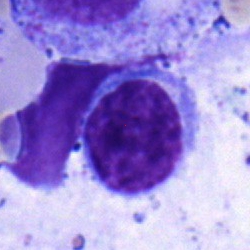A lymphocyte on a bone marrow smear.